Bone marrow aspirate smear
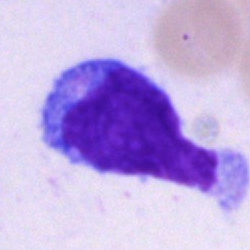 Blast.